Bone marrow smear:
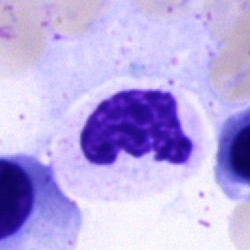
Classification = polymorphonuclear neutrophil.